Bone marrow smear:
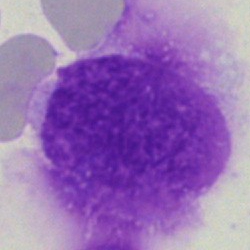 Showing an artifact.